Bone marrow aspirate smear. May-Grünwald-Giemsa/Pappenheim stain.
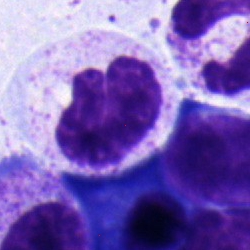

Impression — band-form neutrophil.